250 by 250 pixels. Bone marrow smear:
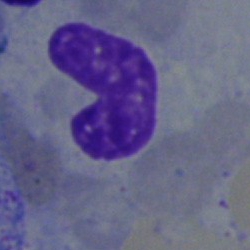
Q: Which cell type is shown here?
A: This is a neutrophil (band).